Bone marrow smear:
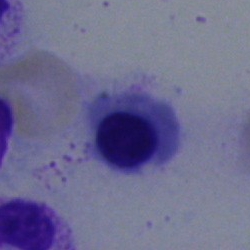

Nucleated red cell.